400×400; cell of interest centered in the field; peripheral blood smear
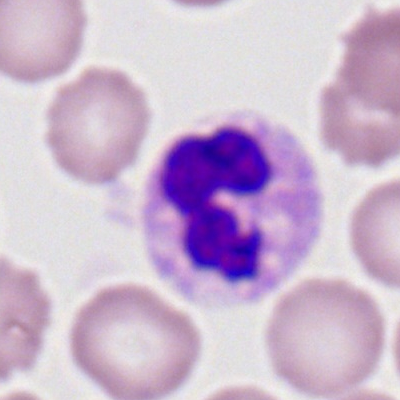
{"cell_type": "neutrophil (segmented)", "lineage": "myeloid"}